Bone marrow aspirate smear:
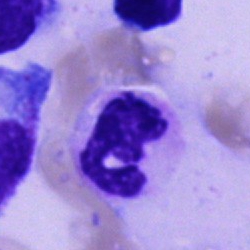 Specimen: bone marrow aspirate smear.
Cell type: polymorphonuclear neutrophil.
Lineage: myeloid.